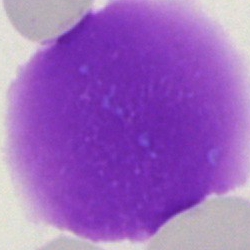

The morphological class is artefact.